Brightfield microscopy, 40× oil immersion. Bone marrow aspirate smear
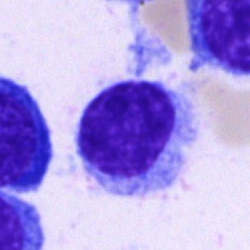

Lymphocyte.